Bone marrow smear: 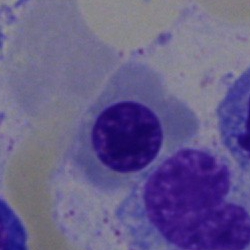

Classification: normoblast.